Bone marrow smear:
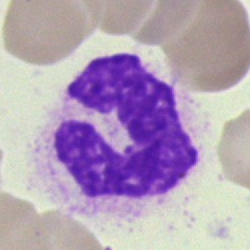Showing a stab cell.